May-Grünwald-Giemsa stain · bone marrow smear — 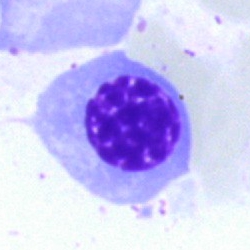

Morphological class: nucleated red cell.